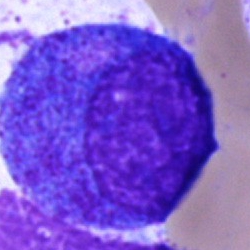 Bone marrow smear showing a progranulocyte.